Brightfield microscopy, 40× oil immersion; MGG-stained; bone marrow smear — 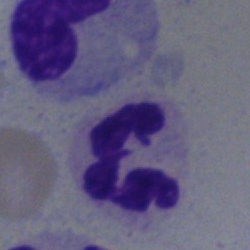
Morphological class — neutrophil (segmented).